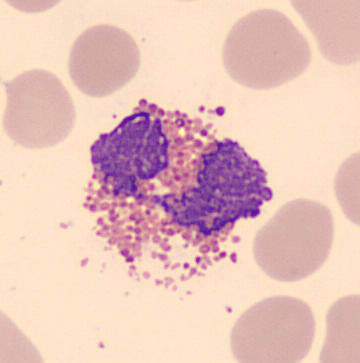Specimen: peripheral blood smear.
Morphological class: eosinophil.
Lineage: myeloid.